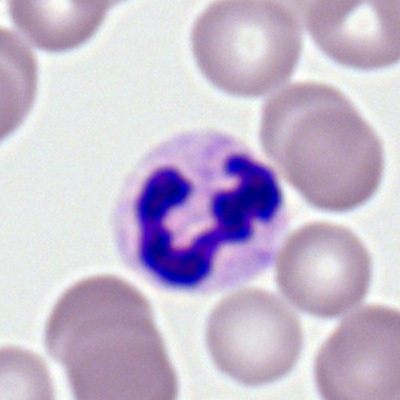

Q: What cell is this?
A: Neutrophil (segmented).